Bone marrow smear — 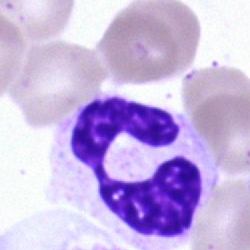Q: What cell is this?
A: A segmented neutrophil.